Peripheral blood smear. Field centered on one cell. 400×400
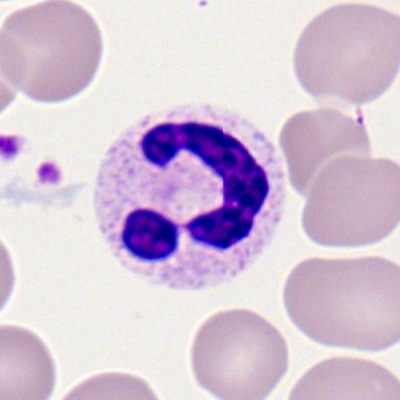 Specimen: peripheral blood film.
Cell type: neutrophil (segmented).
Lineage: myeloid.